Bone marrow smear: 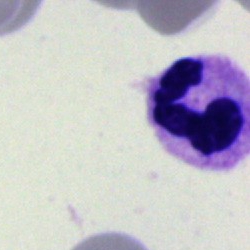

The cell shown is a segmented neutrophil.